Bone marrow smear:
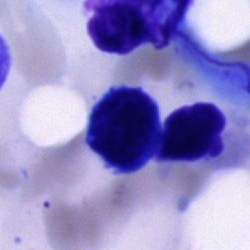 Specimen: bone marrow aspirate smear.
Classification: artefact.